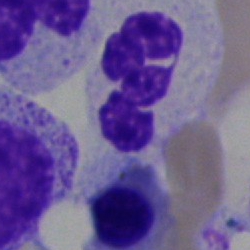
Q: What is the morphological classification of this cell?
A: A polymorphonuclear neutrophil.